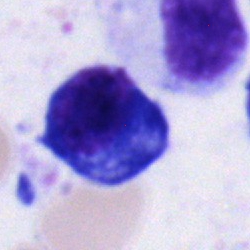
Showing a plasma cell.